Bone marrow smear. Brightfield microscopy, 40× oil immersion: 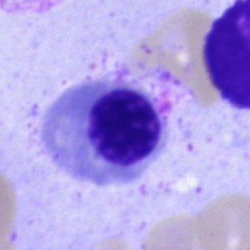 Q: Identify the cell.
A: It is a nucleated red cell.